Bone marrow aspirate smear · May-Grünwald-Giemsa/Pappenheim stain · 40× objective, oil immersion: 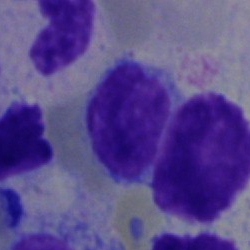
Q: What is shown here?
A: Artifact.